Bone marrow aspirate smear; cropped around one cell; May-Grünwald-Giemsa stain:
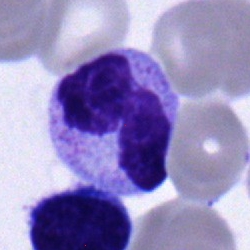 Specimen: bone marrow smear.
Morphological class: neutrophil (band).
Lineage: myeloid.